Bone marrow smear — 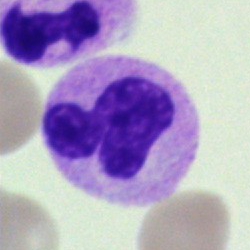 Q: Which cell type is shown here?
A: Segmented neutrophil.